Peripheral blood smear.
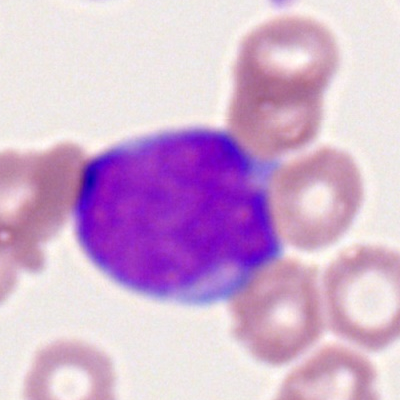
Cell at the center identified as a myeloid blast.